40× oil immersion · bone marrow aspirate smear
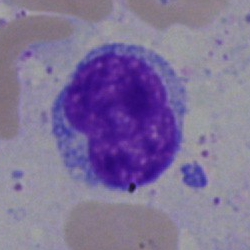
The cell shown is a lymphocyte.